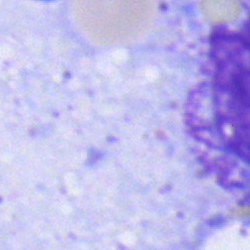

A promyelocyte on a bone marrow smear.